Bone marrow smear; image size 250×250 — 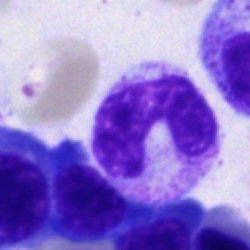

Classification = band neutrophil.